Bone marrow aspirate smear.
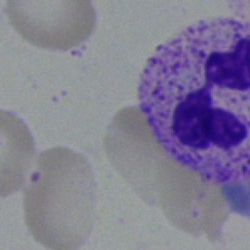Impression — polymorphonuclear neutrophil.